Peripheral blood smear:
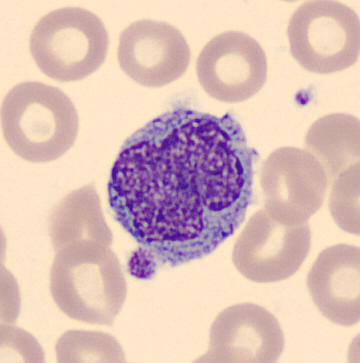

Showing a monocyte.